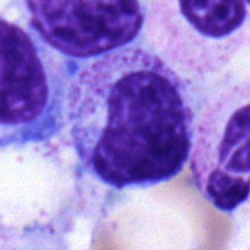
Specimen: bone marrow aspirate smear.
Cell type: metamyelocyte.
Lineage: myeloid.